Bone marrow smear; 40× oil immersion:
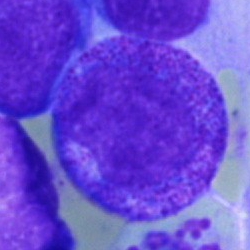Cell at the center identified as a progranulocyte.